Bone marrow aspirate smear:
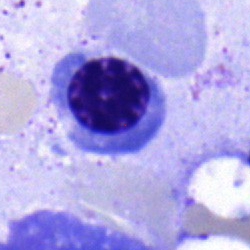
Morphological class = normoblast.